40× oil immersion · bone marrow smear
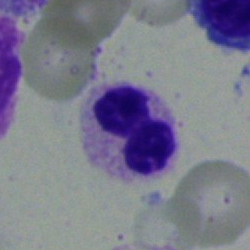
Neutrophil (segmented).